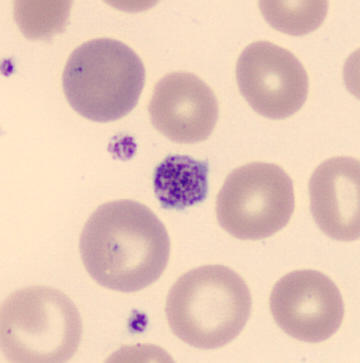 Q: What is shown here?
A: This is a platelet (thrombocyte).

Peripheral blood smear.